Bone marrow smear. Cell of interest centered in the field — 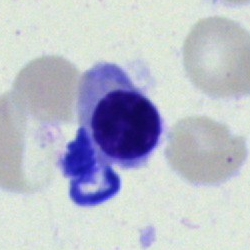

Normoblast.